40× objective, oil immersion; bone marrow smear: 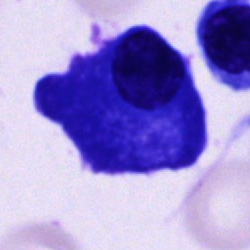
{"cell_type": "plasmacyte", "lineage": "lymphoid"}